Bone marrow smear.
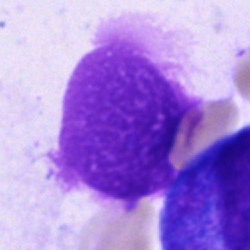 Cell type — artifact.